Bone marrow smear.
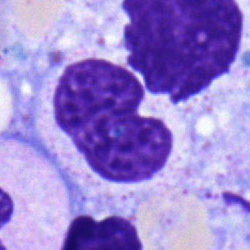
This is a metamyelocyte.